Bone marrow aspirate smear
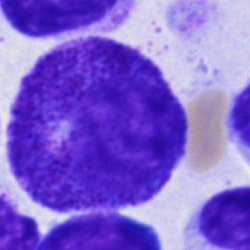

Cell at the center identified as a progranulocyte.